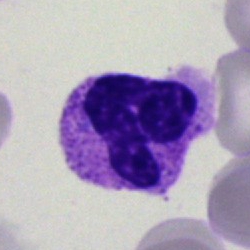
The cell shown is a band neutrophil.